Bone marrow smear · 250 by 250 pixels · brightfield, 40× oil-immersion objective.
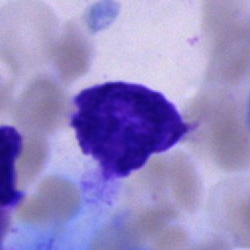 Q: What is shown here?
A: An artifact.